Bone marrow smear — 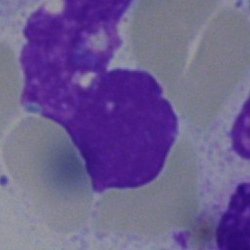

This is an artefact.